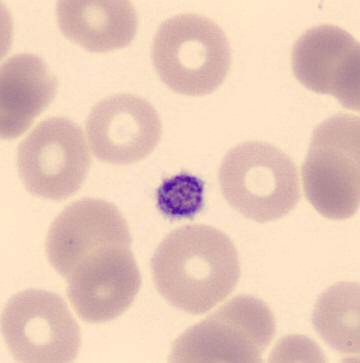Q: What is shown here?
A: Platelet (thrombocyte).